Bone marrow smear: 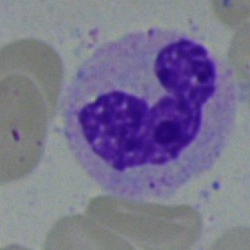 Specimen: bone marrow smear.
Classification: stab cell.